Bone marrow aspirate smear — 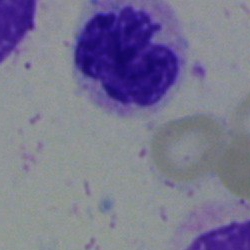

Morphological class = segmented neutrophil.